Cropped around one cell; bone marrow smear — 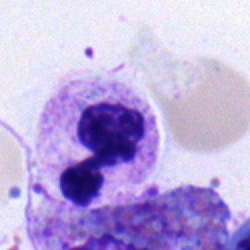 Cell type = segmented neutrophil.